Bone marrow aspirate smear:
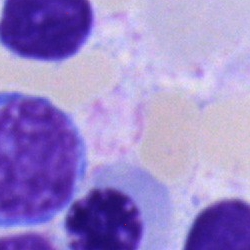This is a nucleated red blood cell.